Bone marrow aspirate smear: 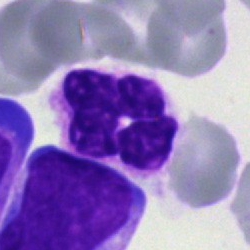

Q: What cell is this?
A: Segmented neutrophil.